May-Grünwald-Giemsa stain · bone marrow smear — 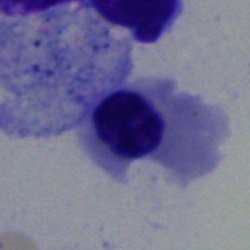 Impression → erythroblast.